Bone marrow aspirate smear; image size 250×250; 40× oil immersion — 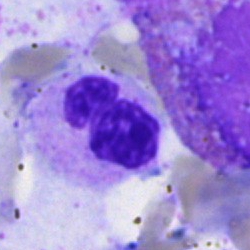
Q: What cell is this?
A: This is a segmented neutrophil.